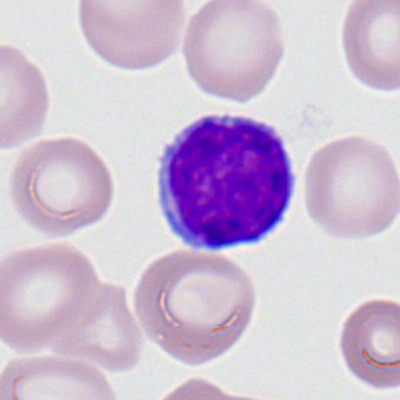

Specimen: peripheral blood smear.
Cell type: typical lymphocyte.
Lineage: lymphoid.